Bone marrow aspirate smear. 250 by 250 pixels: 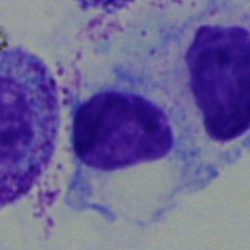

Q: What is shown here?
A: This is an artifact.